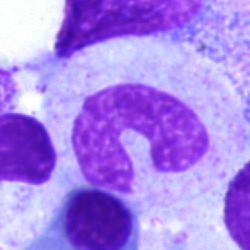 Specimen: bone marrow aspirate smear.
Classification: band neutrophil.
Lineage: myeloid.